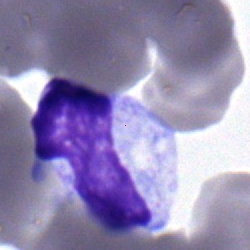The cell type is monocyte.